Peripheral blood smear
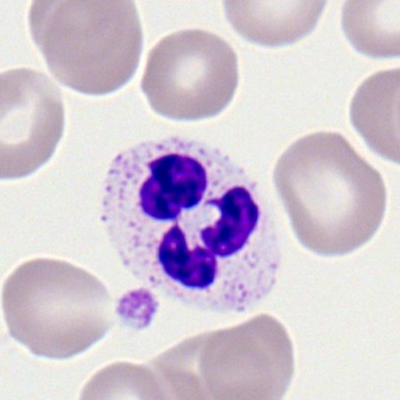

Cell at the center identified as a segmented neutrophil.